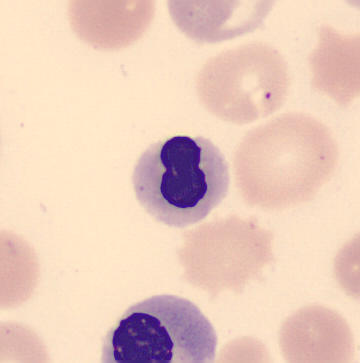

Cell — normoblast.